Brightfield, 40× oil-immersion objective · field centered on one cell · bone marrow aspirate smear — 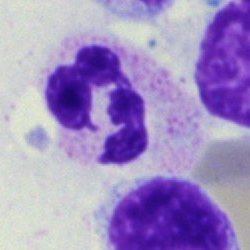 Q: What is shown here?
A: This is a neutrophil (segmented).